Bone marrow aspirate smear: 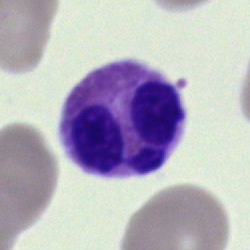Showing an eosinophil.